Image size 250×250; bone marrow aspirate smear
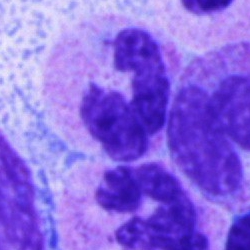The cell type is segmented neutrophil.